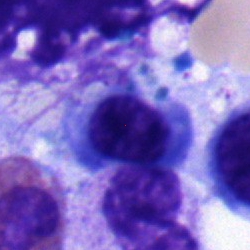The classification is nucleated red cell.